Bone marrow smear:
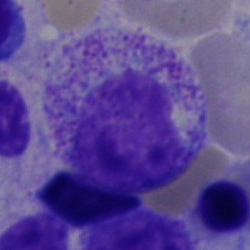

Specimen: bone marrow smear.
Cell: myelocyte.